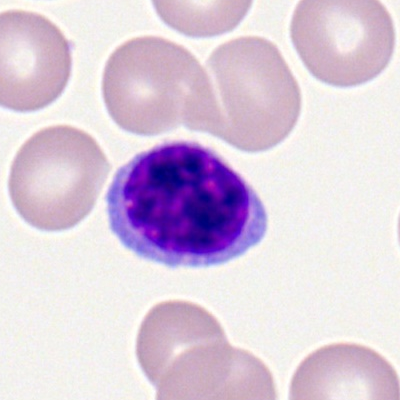
A lymphocyte on a peripheral blood smear.